MGG-stained; 40× objective, oil immersion; bone marrow smear: 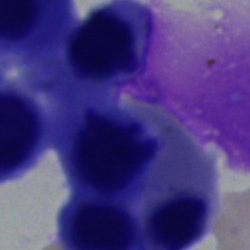
Morphology consistent with a normoblast.